Single-cell crop · bone marrow smear
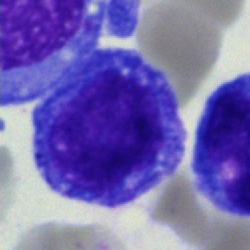
The cell type is blast.